Bone marrow smear.
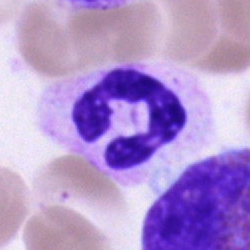
Q: What is shown here?
A: This is a neutrophil (segmented).